Bone marrow aspirate smear; 250 by 250 pixels: 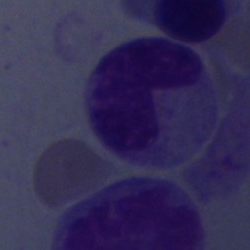

Classification — artefact.